Brightfield microscopy, 40× oil immersion. MGG-stained. Bone marrow aspirate smear:
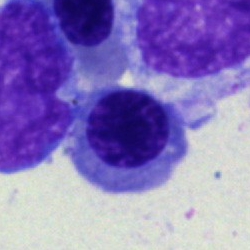
This is a nucleated red cell.